250×250 px; bone marrow smear; May-Grünwald-Giemsa stain — 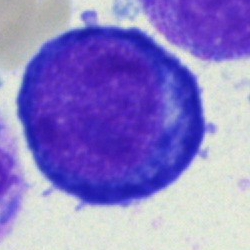This is a proerythroblast.